Bone marrow smear
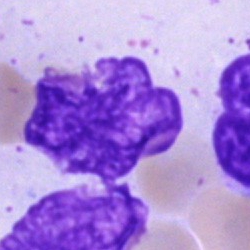
Cell — artifact.